Bone marrow smear; 40× objective, oil immersion — 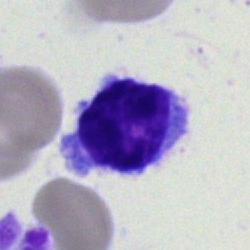
Morphology — lymphocyte.